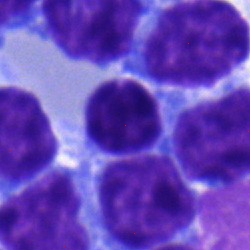

The morphological class is erythroblast.